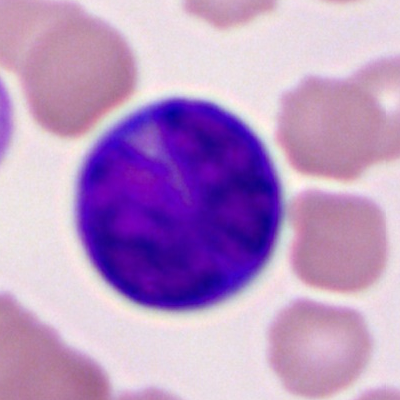Classification = myeloblast.